Bone marrow smear.
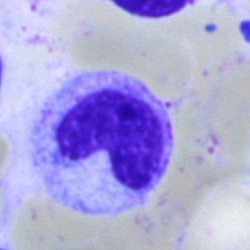

Cell = neutrophil (band).